Bone marrow aspirate smear:
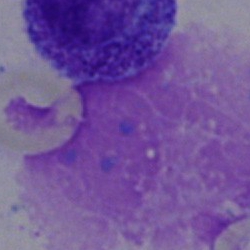Cell at the center identified as an artifact.